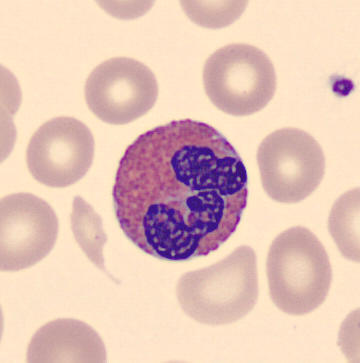 Classification: eosinophil.
Acquisition: Single-cell crop. Peripheral blood film. 360×363 px.